Bone marrow smear; Pappenheim-stained: 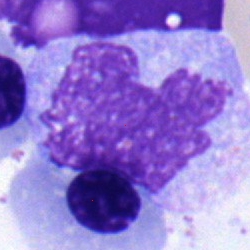 Morphological class = monocyte.